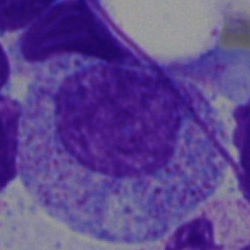The cell shown is a myelocyte.